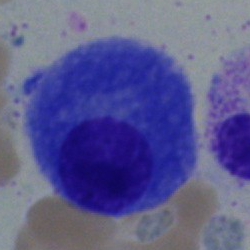 Plasma cell.